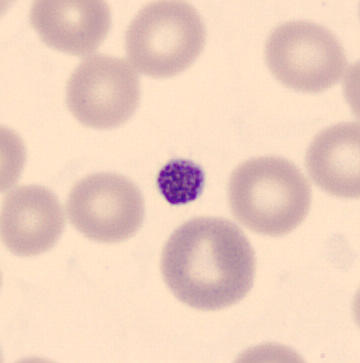Specimen: peripheral blood film.
Morphological class: platelet (thrombocyte).